Bone marrow smear:
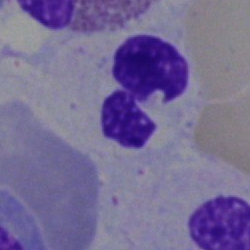Specimen: bone marrow smear.
Classification: polymorphonuclear neutrophil.
Lineage: myeloid.